MGG stain. CellaVision DM96. Peripheral blood film:
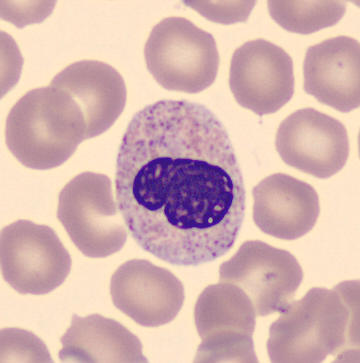
Cell type — band neutrophil.